250×250 px. Bone marrow aspirate smear. Cell of interest centered in the field: 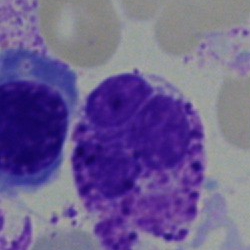
Cell type — basophilic granulocyte.